Bone marrow smear; 40× oil immersion; field centered on one cell — 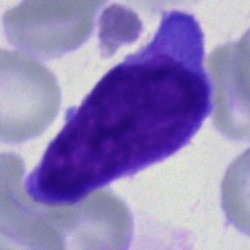
Morphological class = blast.